May-Grünwald-Giemsa/Pappenheim stain · bone marrow smear: 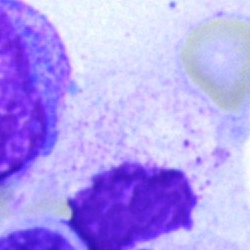
Morphological class — artifact.